Bone marrow smear.
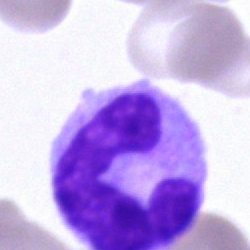
Monocyte.